250 by 250 pixels · bone marrow aspirate smear — 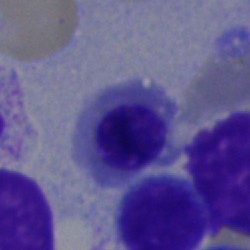Showing an erythroblast.